Bone marrow aspirate smear. Brightfield microscopy, 40× oil immersion.
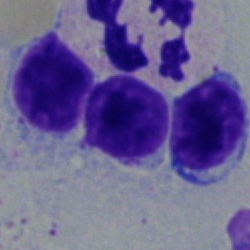Q: What is shown here?
A: Lymphocyte.